Bone marrow aspirate smear · 40× objective, oil immersion.
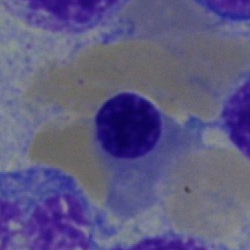
Cell at the center identified as a normoblast.